Bone marrow smear
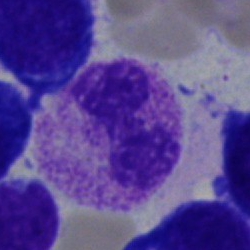
Impression → polymorphonuclear neutrophil.